Peripheral blood smear.
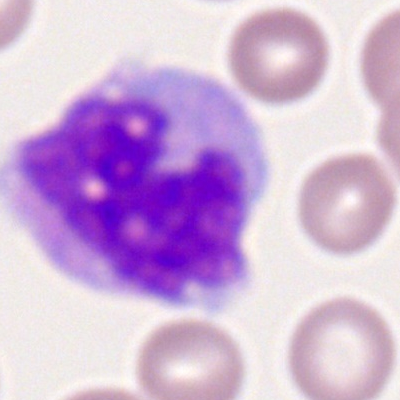 The cell shown is a monocyte.